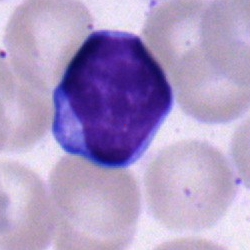 Morphology consistent with a lymphocyte.